Bone marrow aspirate smear
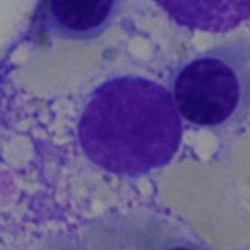
A lymphocyte.